Brightfield microscopy, 40× oil immersion; May-Grünwald-Giemsa stain; bone marrow aspirate smear:
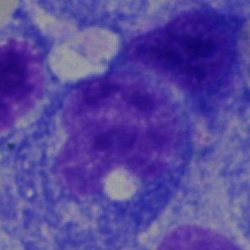 {"cell_type": "artifact"}